Bone marrow aspirate smear.
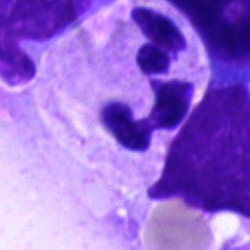 A polymorphonuclear neutrophil.